Bone marrow aspirate smear. Image size 250×250.
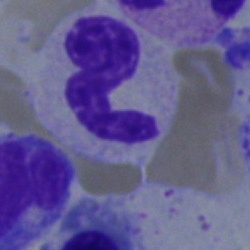

Impression — polymorphonuclear neutrophil.